Bone marrow smear:
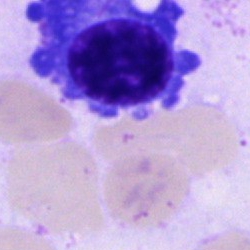Q: Which cell type is shown here?
A: It is a plasmacyte.